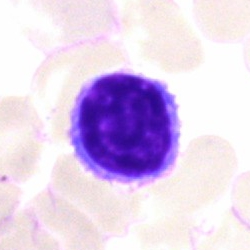
The cell shown is a lymphocyte.